Bone marrow smear. Image size 250×250. May-Grünwald-Giemsa stain — 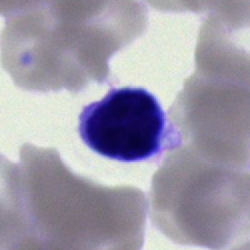

{"cell_type": "lymphocyte"}